Pappenheim-stained. Bone marrow smear. Field centered on one cell:
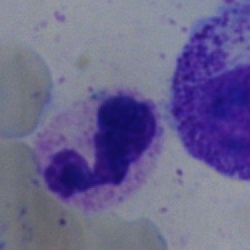{"cell_type": "segmented neutrophil", "lineage": "myeloid"}